Bone marrow smear:
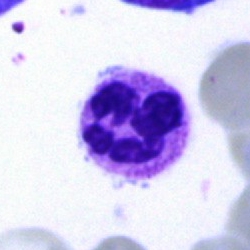
The classification is neutrophil (segmented).